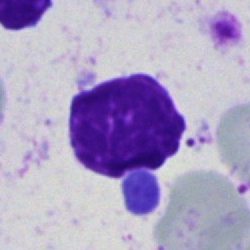 Bone marrow aspirate smear, cell at the center — artefact.